Bone marrow smear:
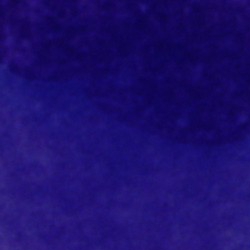 {"cell_type": "artifact"}